Bone marrow smear
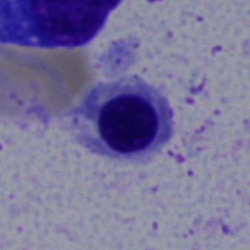
Cell type — nucleated red cell.